Bone marrow aspirate smear — 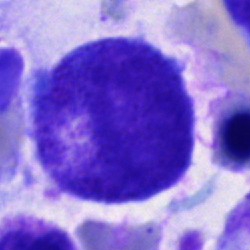 Cell at the center identified as a promyelocyte.